Bone marrow aspirate smear; 40× oil immersion
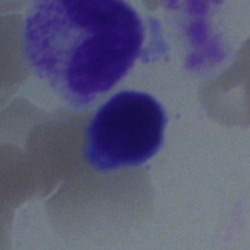 Classification = lymphocyte.